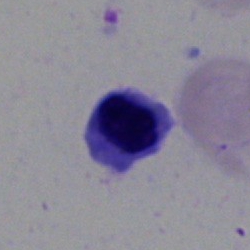Classification = nucleated red cell.